Brightfield microscopy, 40× oil immersion; bone marrow smear
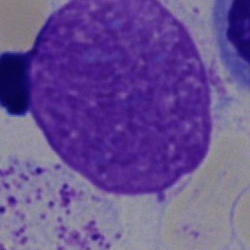The cell shown is an artefact.